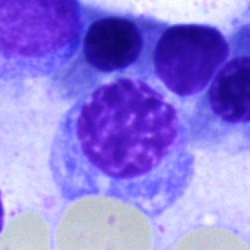
Q: What is shown here?
A: It is a normoblast.